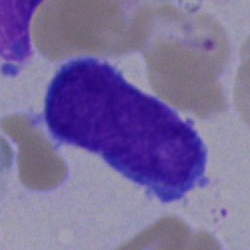 A blast.